Cropped around one cell · bone marrow smear · 250×250 px.
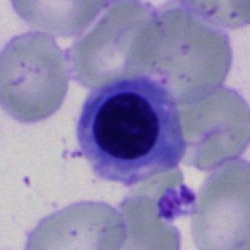
Cell — nucleated red cell.